100× oil immersion · peripheral blood film.
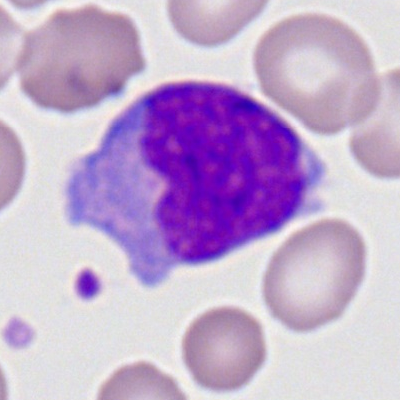

Specimen: peripheral blood smear.
Classification: monocyte.